Bone marrow aspirate smear:
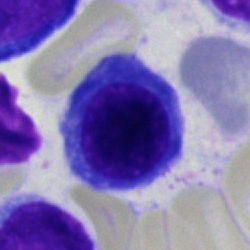

This is a nucleated red blood cell.